Bone marrow aspirate smear.
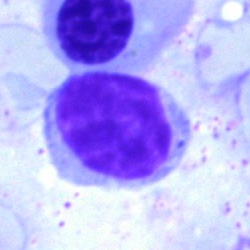

The cell shown is a lymphocyte.